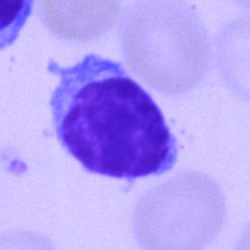
Cell type: lymphocyte.